Bone marrow smear.
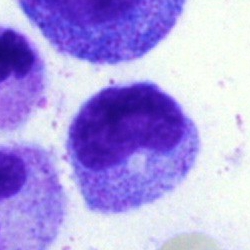Showing a metamyelocyte.